Bone marrow aspirate smear. 250×250: 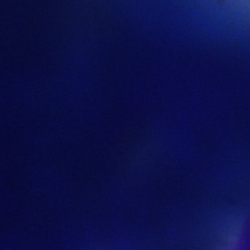 Classification = artifact.